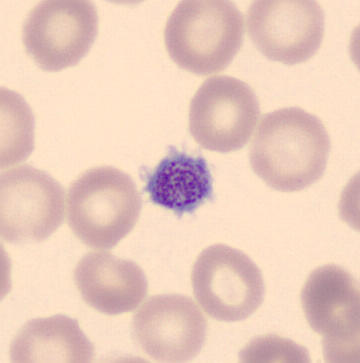 Identified as a thrombocyte. Peripheral blood film.